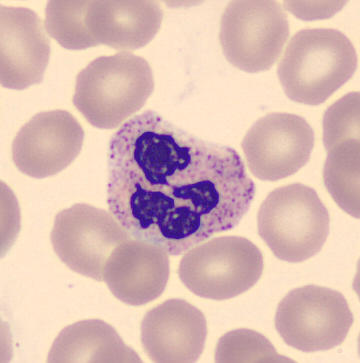 Peripheral blood smear · cell of interest centered in the field · imaged on a CellaVision DM96 analyser.
{"cell_type": "neutrophil (segmented)", "lineage": "myeloid"}